Bone marrow smear:
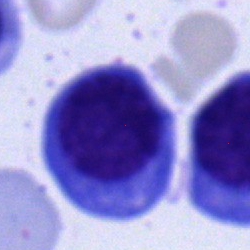

Specimen: bone marrow smear.
Classification: erythroblast.